250×250. Bone marrow aspirate smear:
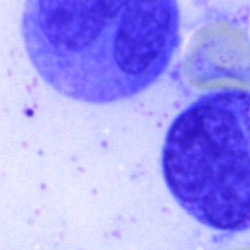 This is an unidentifiable cell.